Bone marrow smear. Brightfield, 40× oil-immersion objective.
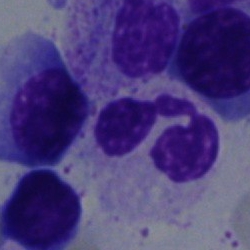
The cell shown is a neutrophil (segmented).